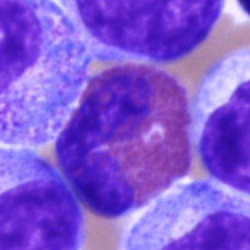

Morphology — eosinophil.